Peripheral blood smear
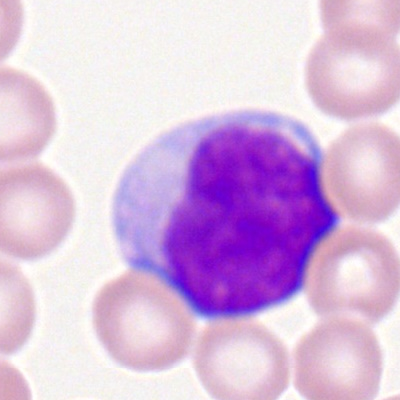The cell type is myeloblast.